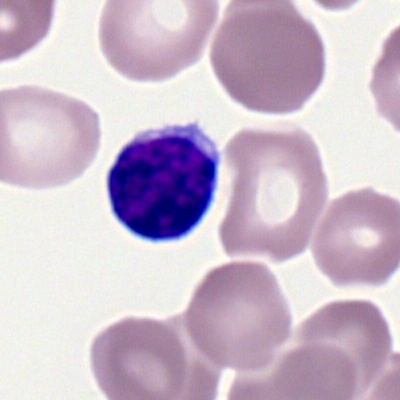

Cell type — typical lymphocyte.